MGG-stained. Bone marrow smear.
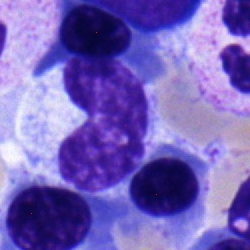
Specimen: bone marrow smear.
Cell: neutrophil (band).
Lineage: myeloid.